Bone marrow smear.
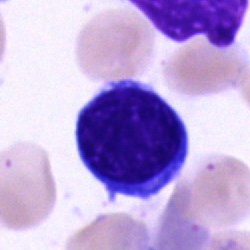Q: Which cell type is shown here?
A: Lymphocyte.